Bone marrow aspirate smear
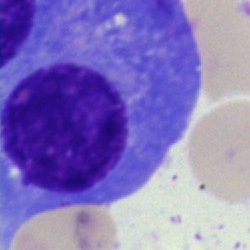Morphology → plasmacyte.